Bone marrow smear. Cropped around one cell.
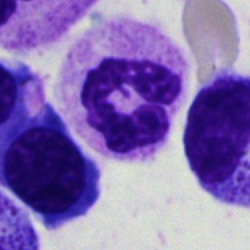Specimen: bone marrow smear.
Cell type: polymorphonuclear neutrophil.